Bone marrow aspirate smear:
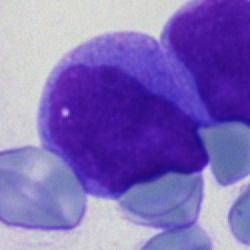 Q: What is the morphological classification of this cell?
A: A blast.